Peripheral blood smear:
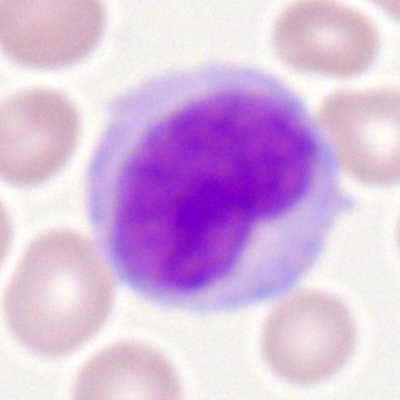 Q: What is the morphological classification of this cell?
A: This is a monocyte.